Bone marrow smear: 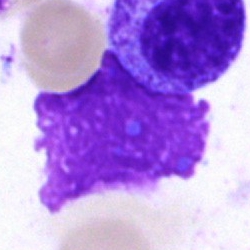
Impression — artifact.